Bone marrow aspirate smear: 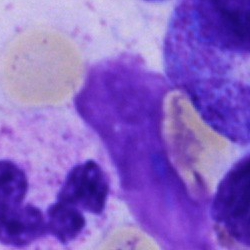
Specimen: bone marrow smear.
Classification: artefact.